Bone marrow smear:
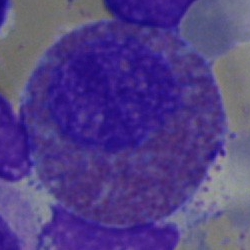

Cell at the center identified as an eosinophil.